Bone marrow smear · MGG-stained — 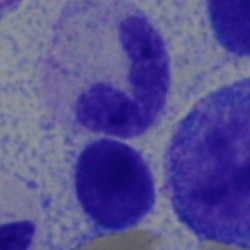 Morphological class: band-form neutrophil.